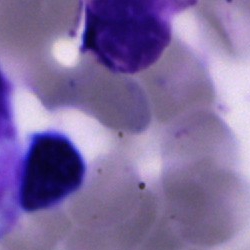Morphological class — artefact.